Brightfield, 40× oil-immersion objective. Bone marrow smear:
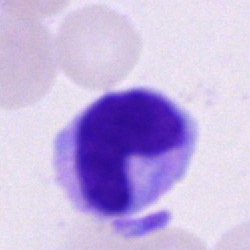 This is an artefact.